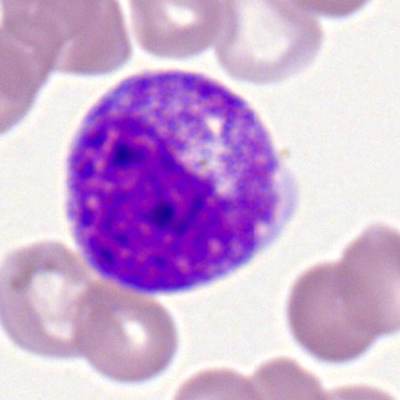Q: Which cell type is shown here?
A: A myelocyte.